Peripheral blood smear — 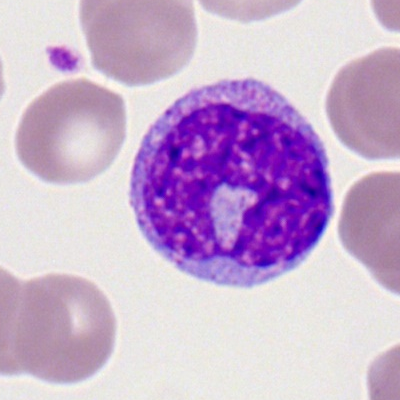

Morphological class: monocyte.